Bone marrow aspirate smear: 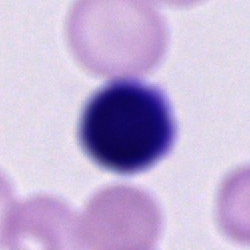An unidentifiable cell.